250×250 · bone marrow smear · cell of interest centered in the field: 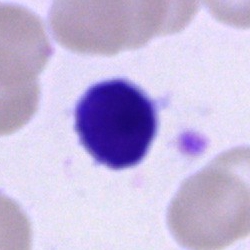

Morphology consistent with a lymphocyte.